Bone marrow smear — 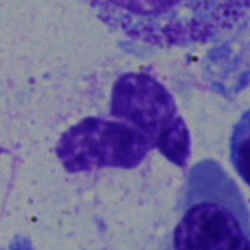

A neutrophil (segmented).